Bone marrow aspirate smear · 40× objective, oil immersion · May-Grünwald-Giemsa/Pappenheim stain: 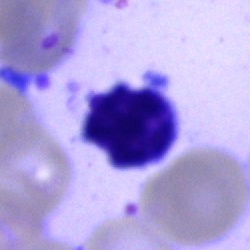
The cell shown is a lymphocyte.